Bone marrow aspirate smear:
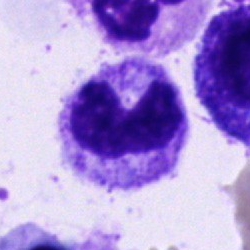
Classification — neutrophil (segmented).